Bone marrow smear
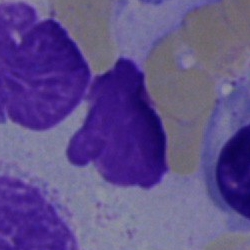 Q: What is shown here?
A: It is an artefact.